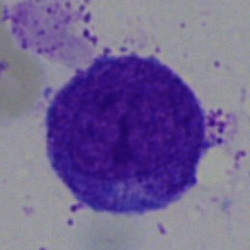 Bone marrow smear showing a progranulocyte.